Bone marrow smear — 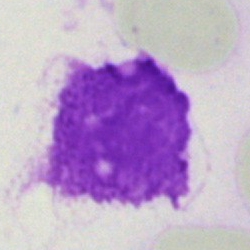
Morphological class = artifact.